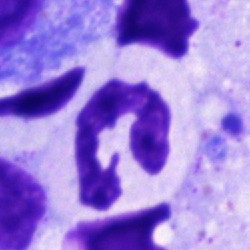 Classification: polymorphonuclear neutrophil.